Bone marrow aspirate smear — 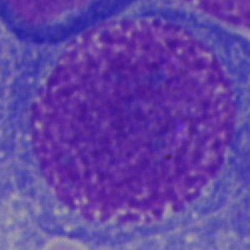
Cell at the center identified as a blast.